Bone marrow aspirate smear: 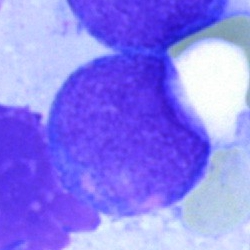

Cell type = blast.